Bone marrow smear.
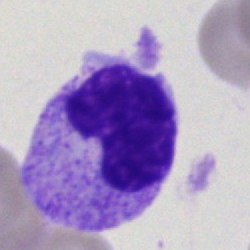
The morphological class is band-form neutrophil.